Bone marrow smear · cropped around one cell · May-Grünwald-Giemsa stain: 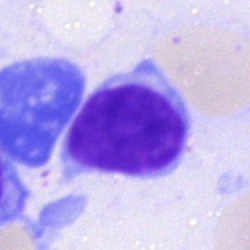
Showing a lymphocyte.